Bone marrow aspirate smear — 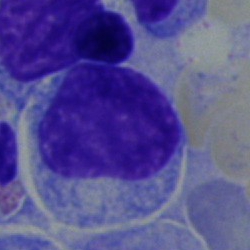 Impression → myelocyte.